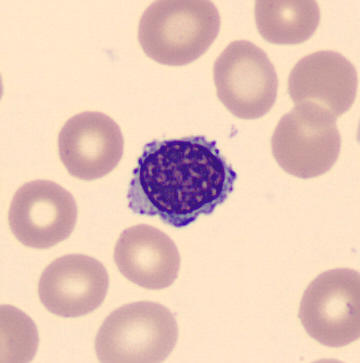Preparation: Peripheral blood film. This is a nucleated red blood cell.